Bone marrow smear — 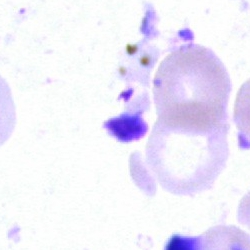

Cell: artefact.